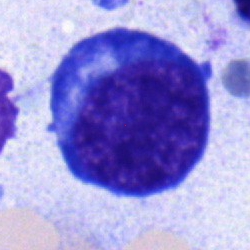Morphological class — proerythroblast.